Bone marrow aspirate smear
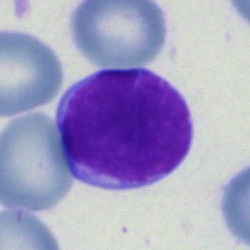 Lymphocyte.